Peripheral blood smear:
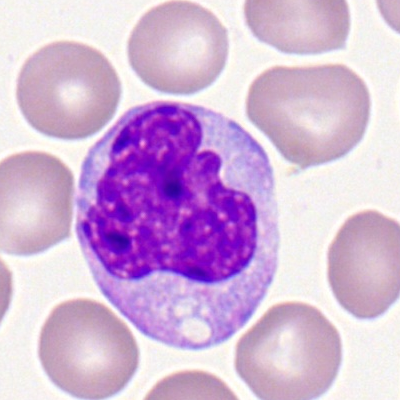 Cell — monocyte.